Bone marrow aspirate smear; May-Grünwald-Giemsa/Pappenheim stain: 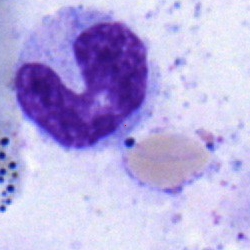
The classification is neutrophil (band).